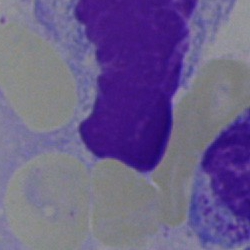Classification — artefact.